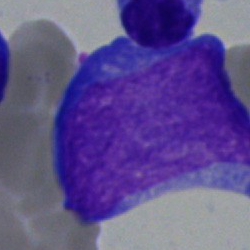Morphology consistent with a blast.